Bone marrow smear
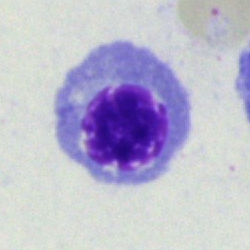

Erythroblast.